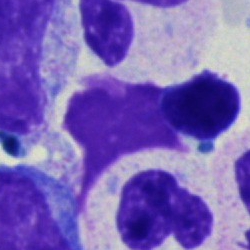
Q: Which cell type is shown here?
A: It is an unidentifiable cell.